Bone marrow aspirate smear.
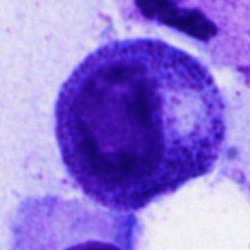 Showing a myelocyte.